250×250 px · bone marrow smear: 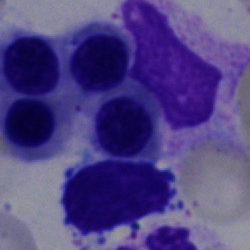
Impression — nucleated red cell.